Bone marrow smear: 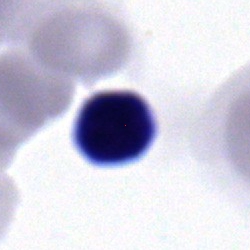
Morphology — lymphocyte.